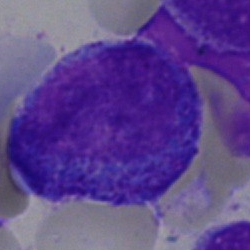
The cell shown is a promyelocyte.